Peripheral blood smear. M8 digital microscope (Precipoint), 100× oil immersion:
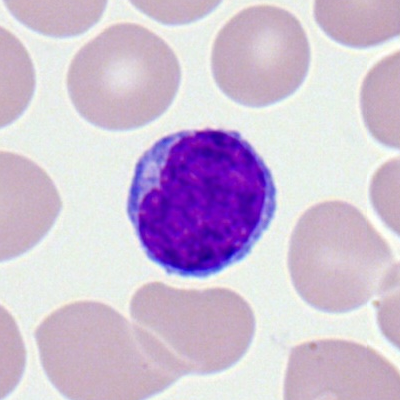

Cell at the center identified as a typical lymphocyte.